Bone marrow smear — 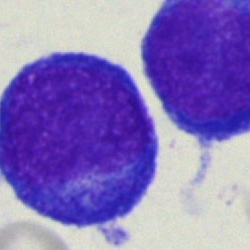

This is a proerythroblast.